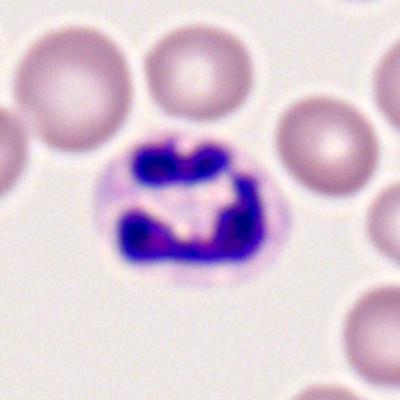
Segmented neutrophil.